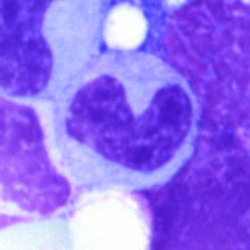 Q: What is the morphological classification of this cell?
A: A stab cell.